Field centered on one cell · bone marrow aspirate smear:
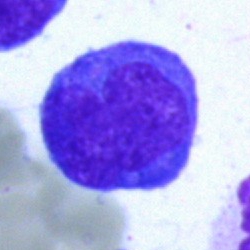Q: What cell is this?
A: A blast cell.